Bone marrow aspirate smear · May-Grünwald-Giemsa/Pappenheim stain: 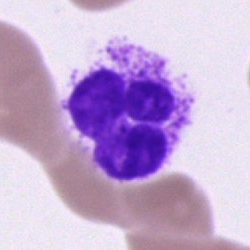

Q: Which cell type is shown here?
A: Polymorphonuclear neutrophil.